Bone marrow aspirate smear · 250 by 250 pixels
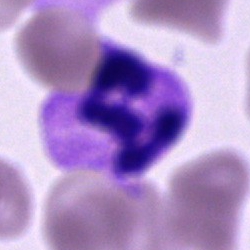A polymorphonuclear neutrophil.